250×250 px; bone marrow aspirate smear: 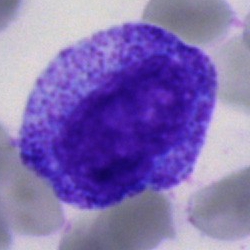
Specimen: bone marrow aspirate smear.
Classification: progranulocyte.
Lineage: myeloid.